Cropped around one cell; bone marrow smear: 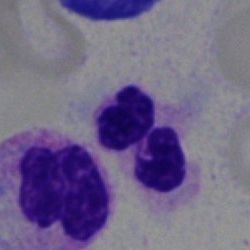{"cell_type": "segmented neutrophil", "lineage": "myeloid"}